40× oil immersion. Bone marrow aspirate smear. Cropped around one cell:
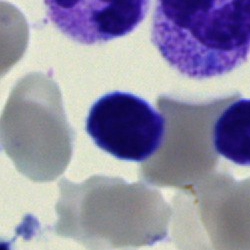The cell shown is a lymphocyte.